Cropped around one cell. Bone marrow aspirate smear: 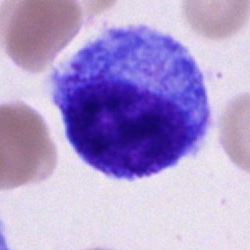Progranulocyte.